Pappenheim-stained · bone marrow smear:
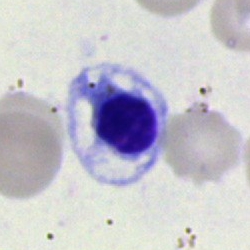
This is a nucleated red blood cell.